MGG-stained. Field centered on one cell. Bone marrow aspirate smear: 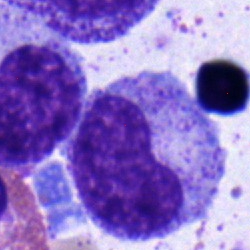
Q: Which cell type is shown here?
A: It is a metamyelocyte.